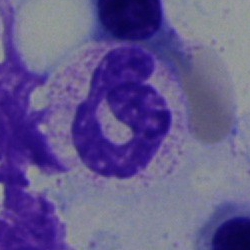This is a segmented neutrophil.